250 by 250 pixels · bone marrow aspirate smear · 40× objective, oil immersion: 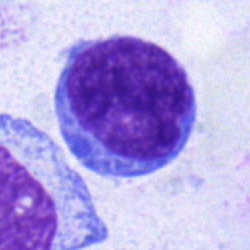Blast cell.